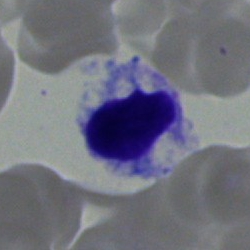

{"cell_type": "lymphocyte"}